250×250; bone marrow smear; cell of interest centered in the field
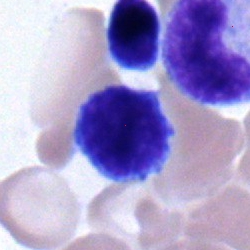
Morphology consistent with a lymphocyte.